Brightfield microscopy, 40× oil immersion · 250×250 · bone marrow smear:
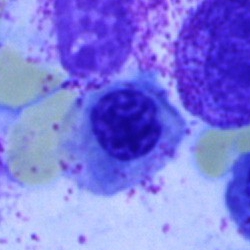 Impression → normoblast.